Brightfield, 40× oil-immersion objective; 250×250; bone marrow aspirate smear
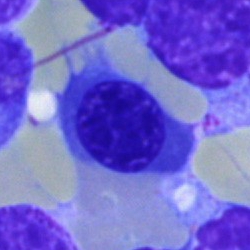

This is a normoblast.